Bone marrow smear
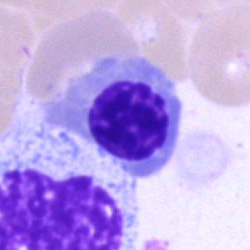{"cell_type": "nucleated red cell", "lineage": "erythroid"}